Bone marrow aspirate smear
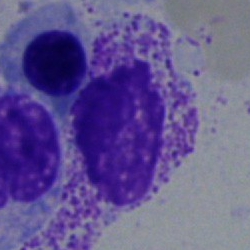

Morphology consistent with a myelocyte.